Peripheral blood film — 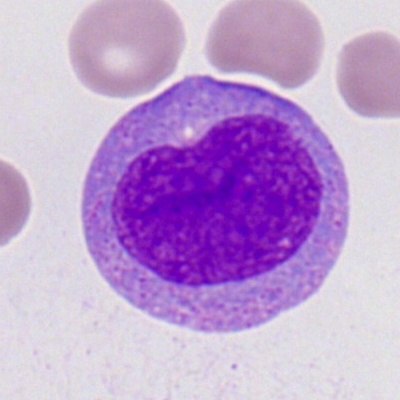

Q: What type of cell is this?
A: It is a myeloid blast.